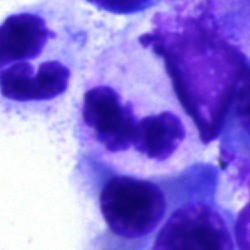

Cell type — polymorphonuclear neutrophil.